May-Grünwald-Giemsa/Pappenheim stain · image size 250×250 · bone marrow aspirate smear.
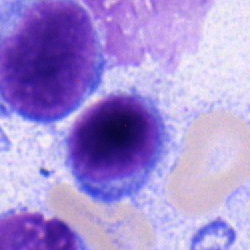

Morphological class — lymphocyte.